Bone marrow smear.
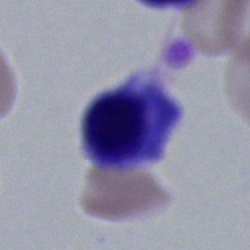 Impression → erythroblast.